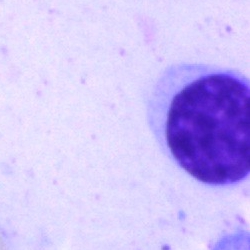Q: What type of cell is this?
A: Lymphocyte.